Peripheral blood film; 360×363; CellaVision DM96 — 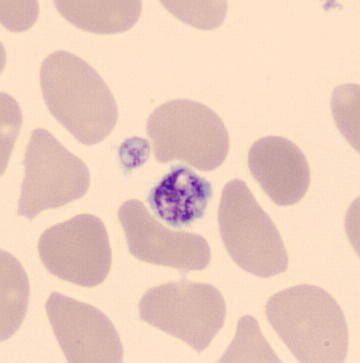

The morphological class is platelet (thrombocyte).